Field centered on one cell · peripheral blood smear:
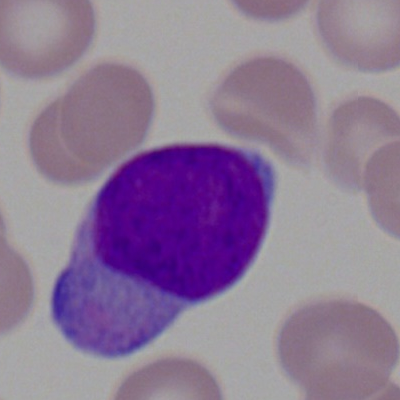 Morphology → myeloblast.